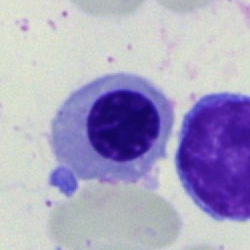 Q: What is the morphological classification of this cell?
A: It is a nucleated red cell.